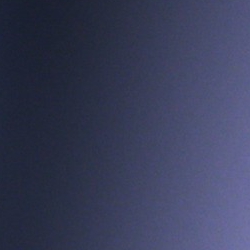
Cell at the center identified as an artefact.